Single-cell crop. Bone marrow aspirate smear — 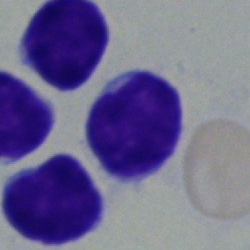 The cell shown is a lymphocyte.